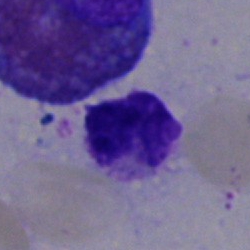
Q: What is shown here?
A: It is an artifact.